Peripheral blood smear. Romanowsky-stained:
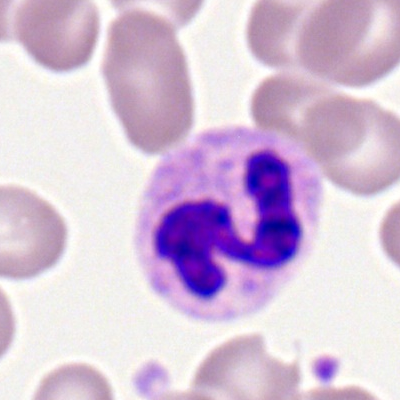
The cell shown is a segmented neutrophil.